Bone marrow aspirate smear. Cropped around one cell — 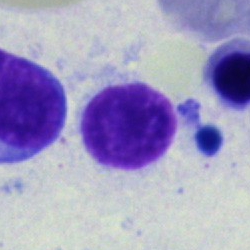 Showing a lymphocyte.